Bone marrow smear.
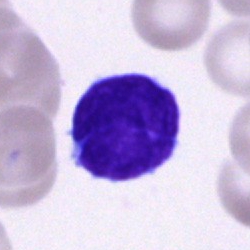The morphological class is lymphocyte.